Bone marrow smear — 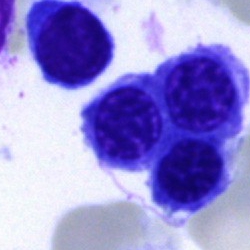
{"cell_type": "normoblast"}